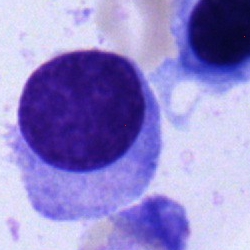
Cell: plasma cell.